Bone marrow smear: 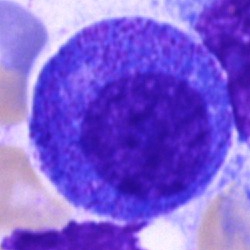

This is a promyelocyte.